Bone marrow smear: 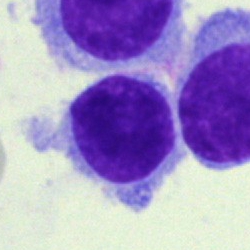 A hairy cell.